Bone marrow aspirate smear.
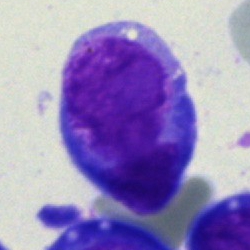
Blast cell.